Bone marrow aspirate smear · single-cell crop · May-Grünwald-Giemsa/Pappenheim stain
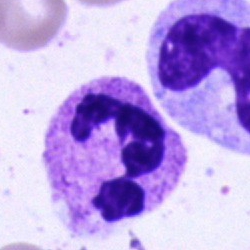This is a polymorphonuclear neutrophil.